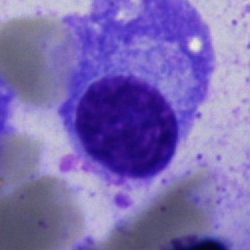 Cell at the center identified as a plasmacyte.